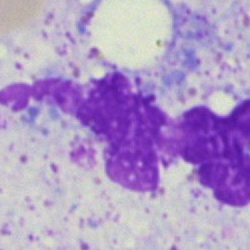

Artifact.